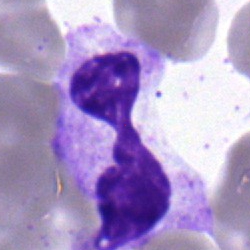
{"cell_type": "neutrophil (segmented)", "lineage": "myeloid"}